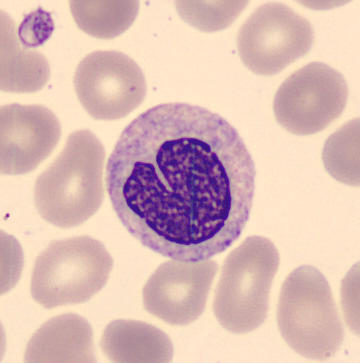Cell at the center identified as a neutrophil (band).
Peripheral blood film.